May-Grünwald-Giemsa/Pappenheim stain. Bone marrow smear:
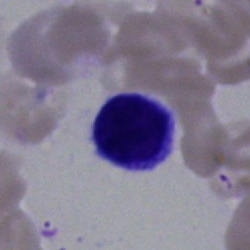 Showing a lymphocyte.